Bone marrow aspirate smear; cropped around one cell.
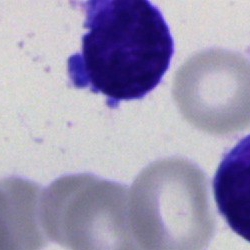Showing a blast.